40× objective, oil immersion; 250 by 250 pixels; bone marrow smear — 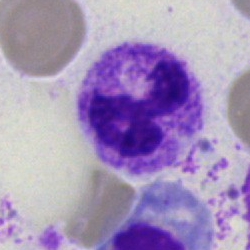 Impression — neutrophil (segmented).